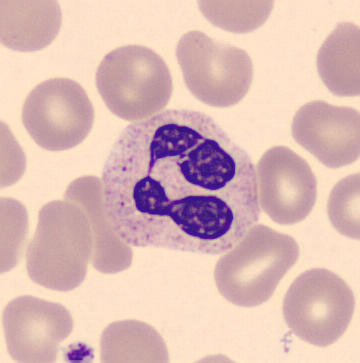

Specimen: peripheral blood smear.
Cell type: neutrophil (segmented).
Lineage: myeloid.